Bone marrow aspirate smear. Image size 250×250.
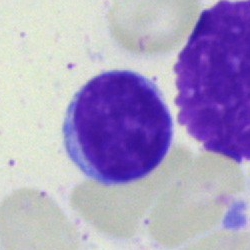

Cell: lymphocyte.